Bone marrow smear
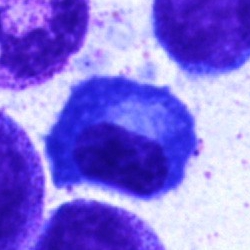
Specimen: bone marrow aspirate smear.
Cell type: plasma cell.